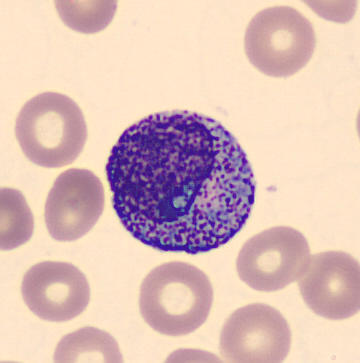 Cell at the center identified as a myelocyte.